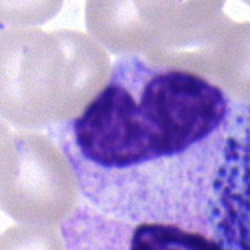
Bone marrow aspirate smear, cell at the center — stab cell.